Brightfield microscopy, 40× oil immersion · single-cell crop · bone marrow aspirate smear: 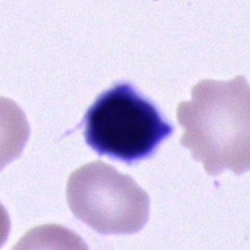
{"cell_type": "unidentifiable cell"}